Peripheral blood smear:
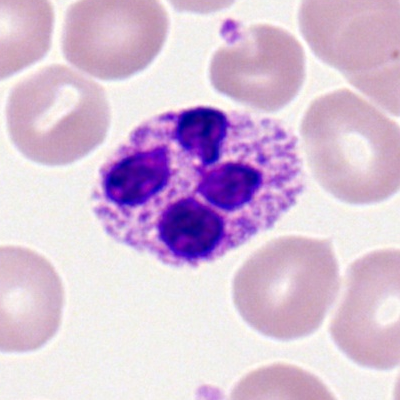Specimen: peripheral blood smear.
Morphological class: neutrophil (segmented).
Lineage: myeloid.